Bone marrow aspirate smear.
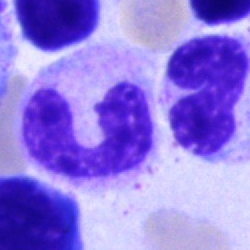

Classification = band neutrophil.